Bone marrow aspirate smear · cropped around one cell · 40× objective, oil immersion.
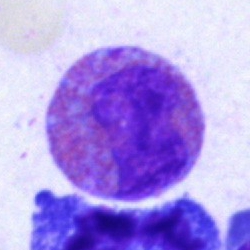
Q: What is shown here?
A: It is an eosinophilic granulocyte.